May-Grünwald-Giemsa stain · bone marrow smear · 40× oil immersion — 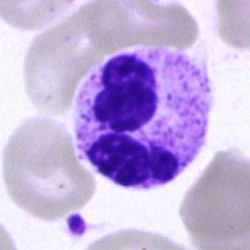
Specimen: bone marrow aspirate smear.
Cell: segmented neutrophil.
Lineage: myeloid.